Bone marrow smear: 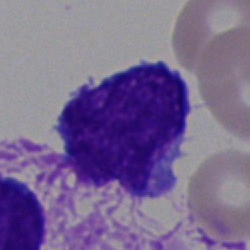Cell at the center identified as a blast.